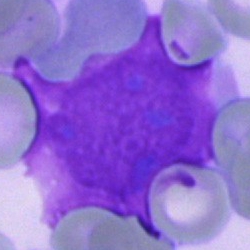

Impression — artefact.